Bone marrow smear:
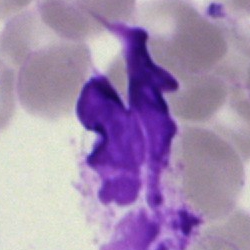Q: What is shown here?
A: It is an artefact.